Bone marrow aspirate smear: 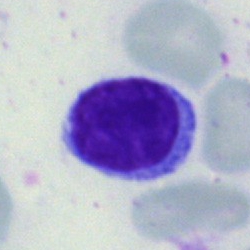
Morphology consistent with a lymphocyte.